Pappenheim-stained. Bone marrow smear
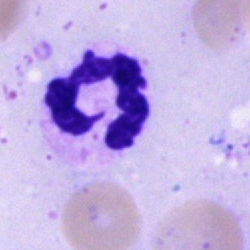The cell type is segmented neutrophil.